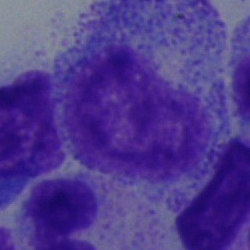
Q: Which cell type is shown here?
A: Myelocyte.